Bone marrow smear
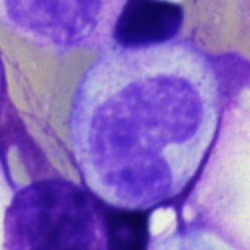
{"cell_type": "band neutrophil", "lineage": "myeloid"}